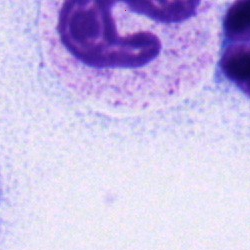
{"cell_type": "segmented neutrophil", "lineage": "myeloid"}